Bone marrow smear
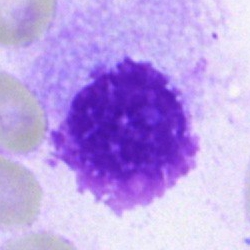
This is an artifact.